Bone marrow aspirate smear:
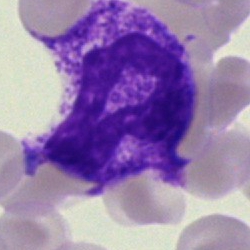Q: Identify the cell.
A: Neutrophil (segmented).